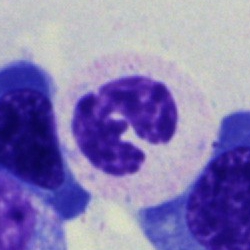 Classification = segmented neutrophil.